Brightfield, 40× oil-immersion objective · single-cell crop · bone marrow aspirate smear: 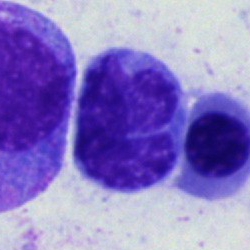

Cell type: monocyte.